May-Grünwald-Giemsa-stained · peripheral blood film.
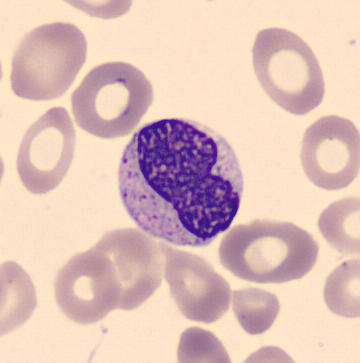

The cell shown is a metamyelocyte.